Single-cell crop. Bone marrow smear
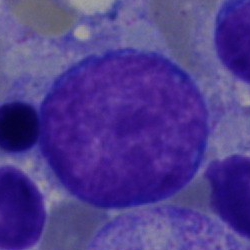
The morphological class is pronormoblast.